Bone marrow smear — 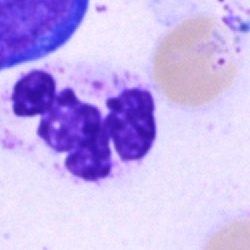Morphology → neutrophil (segmented).